Bone marrow aspirate smear
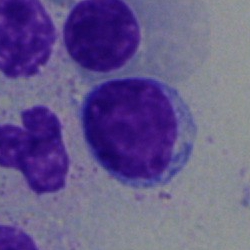Specimen: bone marrow smear.
Morphological class: lymphocyte.